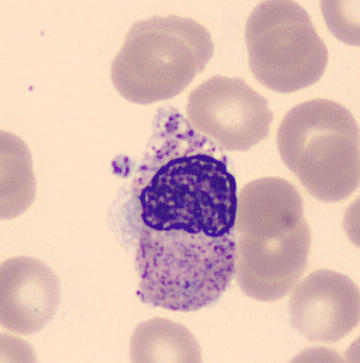The cell is metamyelocyte.

Image: Peripheral blood smear. 360×363 px.